Peripheral blood smear — 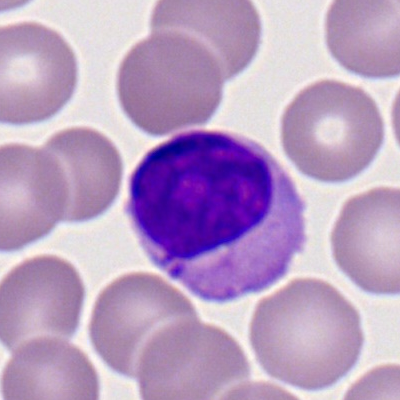Q: What type of cell is this?
A: It is a lymphocyte.